Bone marrow aspirate smear.
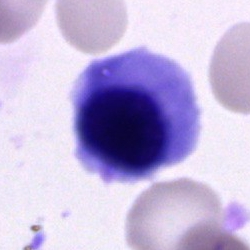 The morphological class is erythroblast.